250×250; bone marrow smear: 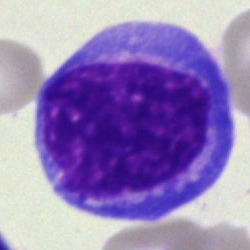

Q: What is the morphological classification of this cell?
A: A pronormoblast.